Cell of interest centered in the field; bone marrow smear
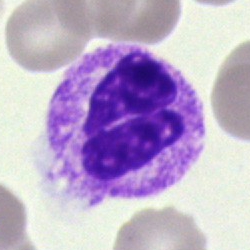Q: What is the morphological classification of this cell?
A: Neutrophil (segmented).